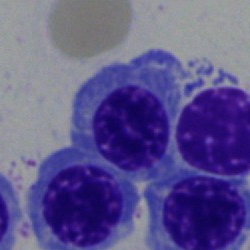 Bone marrow smear showing a nucleated red cell.